MGG-stained. Cell of interest centered in the field. Bone marrow smear
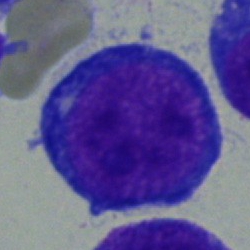 A pronormoblast.